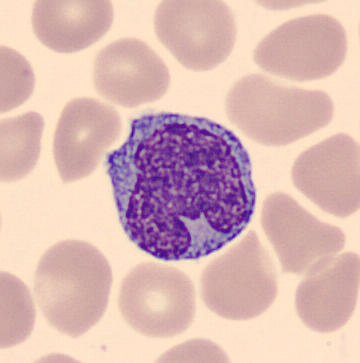

Specimen: peripheral blood film.
Cell: monocyte.
Lineage: myeloid.